Bone marrow smear: 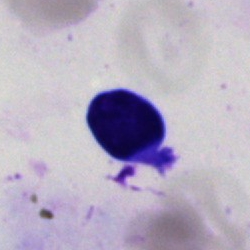 Specimen: bone marrow smear.
Cell: artifact.